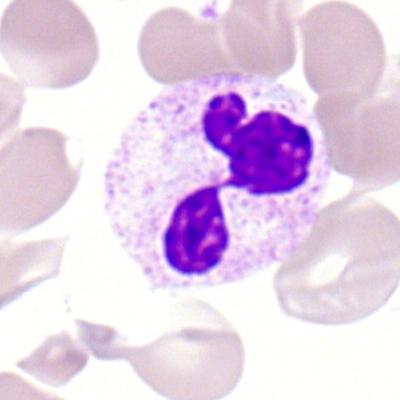A neutrophil (segmented) on a peripheral blood smear.